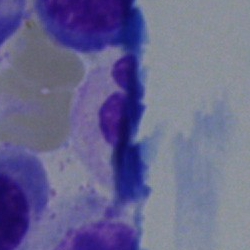The cell type is artifact.